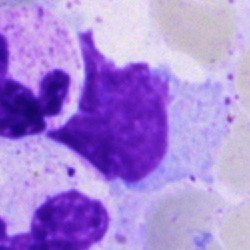

Classification = artefact.